Bone marrow aspirate smear
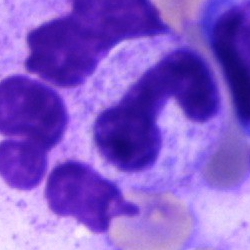

Impression — polymorphonuclear neutrophil.